Bone marrow smear — 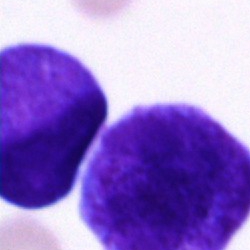 Cell at the center identified as a blast.